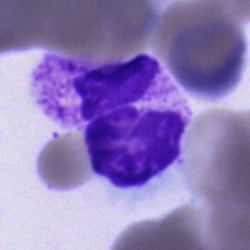A segmented neutrophil on a bone marrow smear.